Cell of interest centered in the field; bone marrow smear
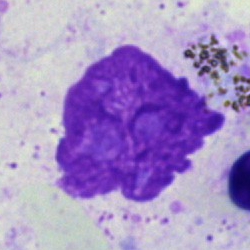
Impression → artefact.